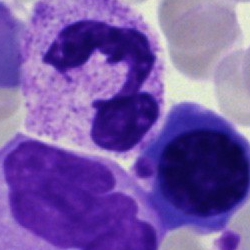 Specimen: bone marrow smear.
Cell: segmented neutrophil.